Bone marrow aspirate smear — 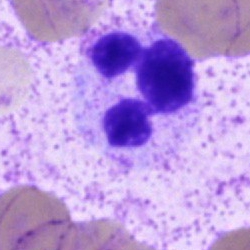Impression — polymorphonuclear neutrophil.